Bone marrow smear.
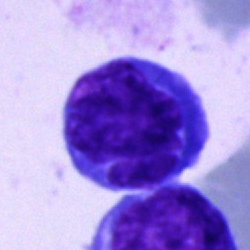
Blast.